Bone marrow smear; single-cell crop
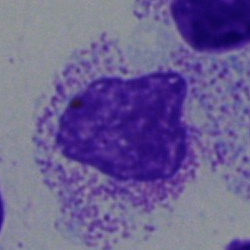
Impression → myelocyte.